Bone marrow smear
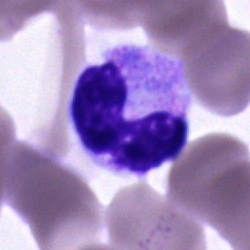
A polymorphonuclear neutrophil.